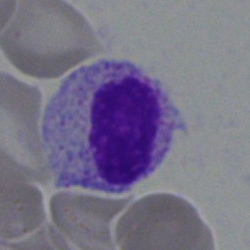

A metamyelocyte.